Bone marrow aspirate smear. Brightfield microscopy, 40× oil immersion — 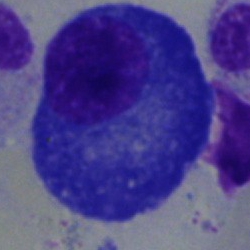
Morphology consistent with a plasma cell.